Bone marrow aspirate smear · 40× oil immersion.
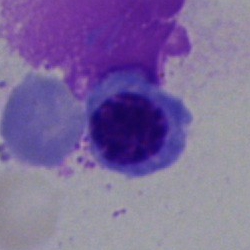 Showing a nucleated red cell.